250 by 250 pixels; bone marrow aspirate smear — 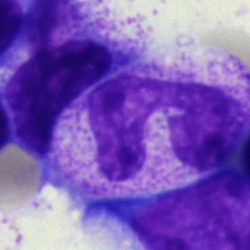 Cell at the center identified as a neutrophil (segmented).